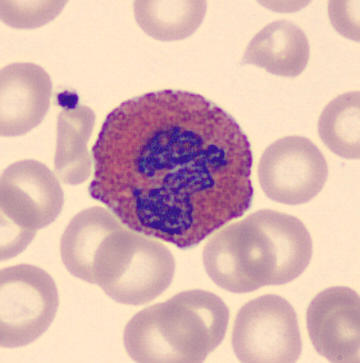Identified as an eosinophilic granulocyte. Peripheral blood smear.